Romanowsky-type stain · peripheral blood film · brightfield, 100× oil-immersion objective: 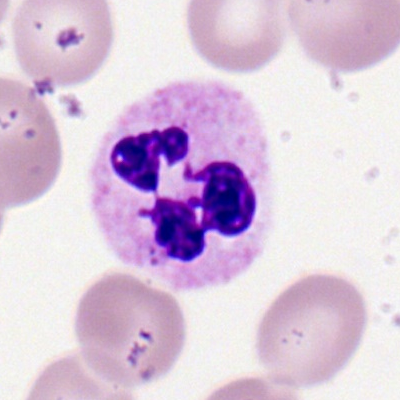

{"cell_type": "neutrophil (segmented)"}